Peripheral blood smear · 100× objective, oil immersion: 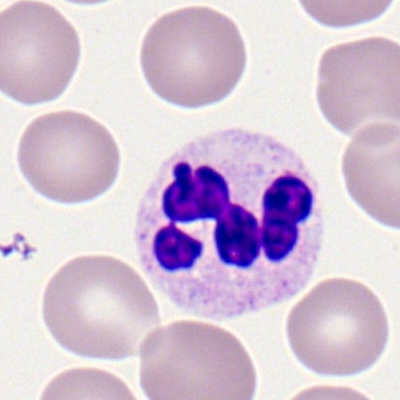

Q: What cell is this?
A: It is a segmented neutrophil.